Field centered on one cell. Bone marrow aspirate smear. 40× objective, oil immersion
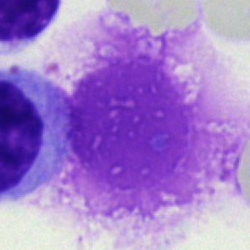
Morphology — artefact.